Bone marrow smear.
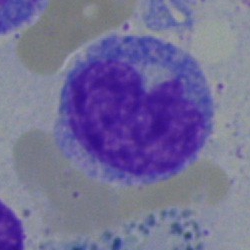The morphological class is monocyte.